250×250 · May-Grünwald-Giemsa stain · bone marrow aspirate smear: 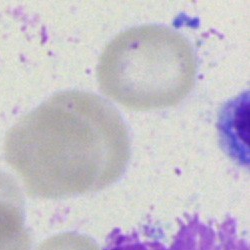

Cell at the center identified as an artifact.